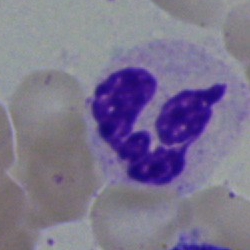
Cell = polymorphonuclear neutrophil.